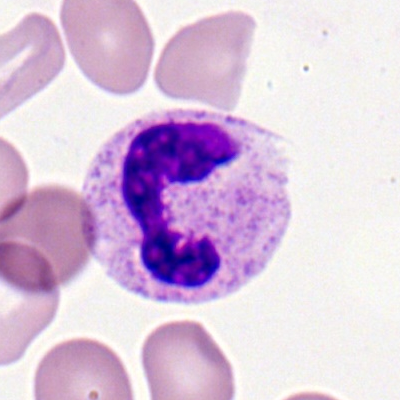 Classification: neutrophil (segmented).